Bone marrow smear; 250 by 250 pixels
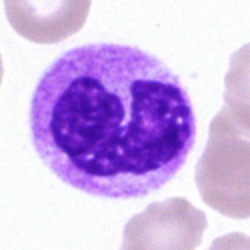

Specimen: bone marrow smear.
Cell type: band neutrophil.
Lineage: myeloid.